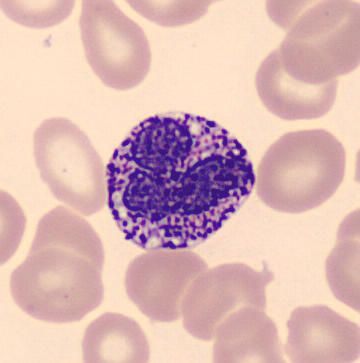

The morphological class is basophil.